Pappenheim-stained; bone marrow smear; field centered on one cell — 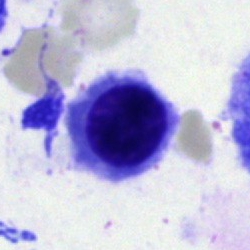
Cell type — erythroblast.